Single-cell crop. Bone marrow smear: 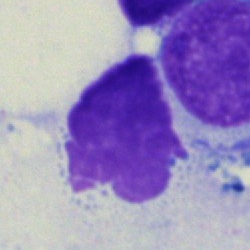

Morphology consistent with an artefact.